Romanowsky-type stain. Peripheral blood smear:
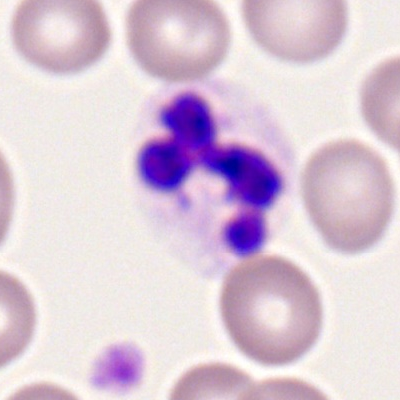 Q: Identify the cell.
A: It is a segmented neutrophil.